Bone marrow smear. 250 by 250 pixels
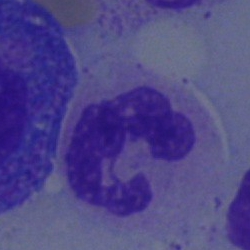 The cell shown is a neutrophil (segmented).